250 by 250 pixels · Pappenheim-stained · bone marrow aspirate smear: 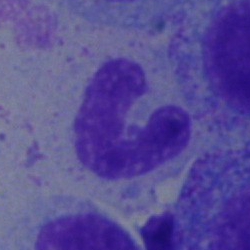

This is a stab cell.